40× objective, oil immersion. 250×250 px. Bone marrow aspirate smear
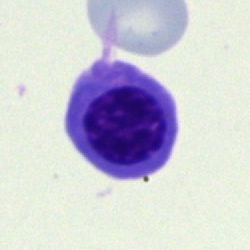

Q: Which cell type is shown here?
A: Nucleated red blood cell.